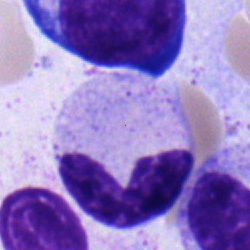 {"cell_type": "neutrophil (segmented)"}